Bone marrow smear:
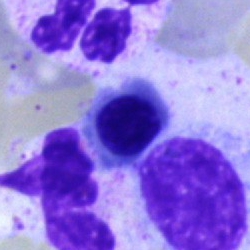 This is a nucleated red cell.